40× oil immersion. Bone marrow smear — 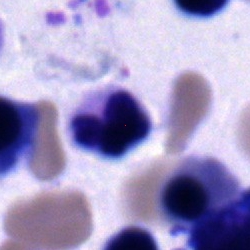
Specimen: bone marrow smear.
Cell type: segmented neutrophil.
Lineage: myeloid.